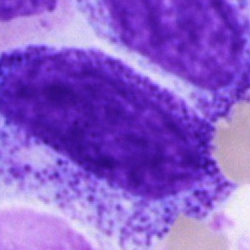 Q: What cell is this?
A: A promyelocyte.